250×250 px; field centered on one cell; bone marrow aspirate smear
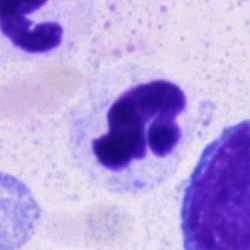
Cell at the center identified as a segmented neutrophil.